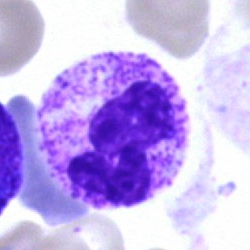Morphology — polymorphonuclear neutrophil.